Field centered on one cell. Bone marrow smear. 40× oil immersion: 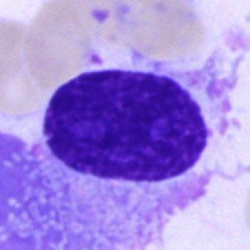

The cell shown is a plasmacyte.